Bone marrow aspirate smear; brightfield, 40× oil-immersion objective.
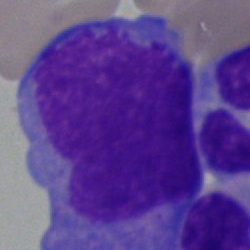

This is a blast.